Bone marrow aspirate smear.
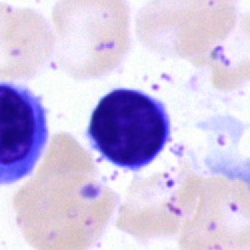 This is a lymphocyte.